Single-cell crop; bone marrow aspirate smear; MGG-stained.
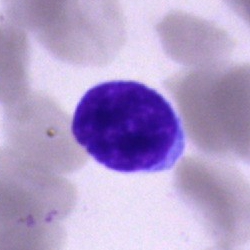

The cell is lymphocyte.